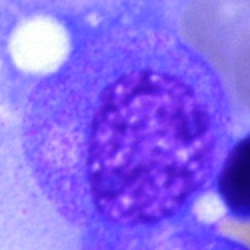Single-cell crop from a bone marrow smear: promyelocyte.